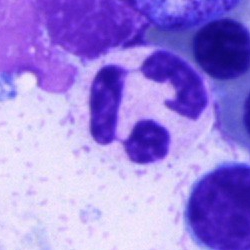 Q: Identify the cell.
A: Segmented neutrophil.